Bone marrow smear:
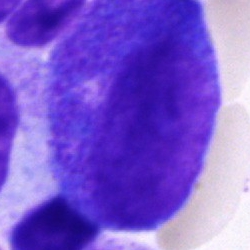Morphological class — progranulocyte.